Bone marrow smear; 40× oil immersion
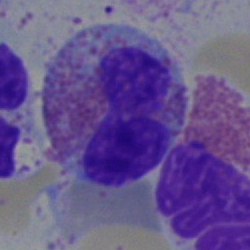Cell: eosinophilic granulocyte.